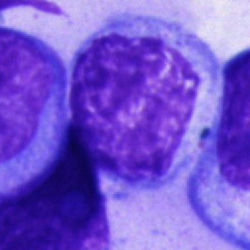An unidentifiable cell.